250×250 px; bone marrow smear — 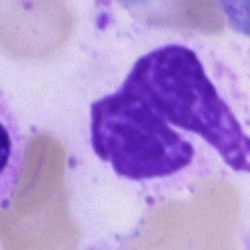

Cell: artefact.